Bone marrow smear:
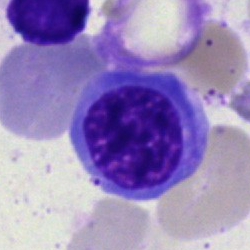

Q: Which cell type is shown here?
A: Nucleated red blood cell.